Cropped around one cell. Peripheral blood smear. Romanowsky-type stain: 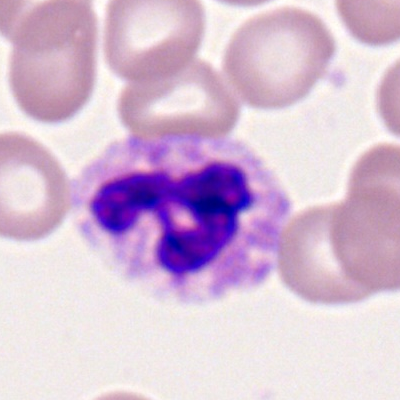

Classification: segmented neutrophil.